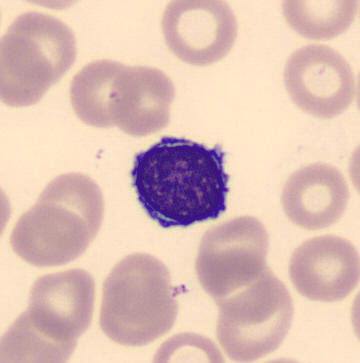
Peripheral blood smear.
Lymphocyte.